May-Grünwald-Giemsa/Pappenheim stain. Bone marrow smear:
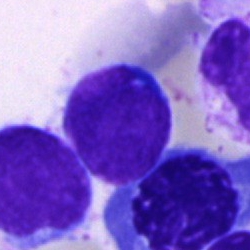Cell type = blast.